250 by 250 pixels; bone marrow smear; 40× objective, oil immersion:
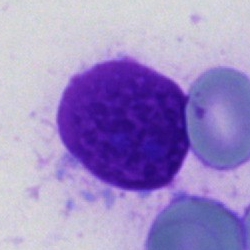 Impression — artifact.